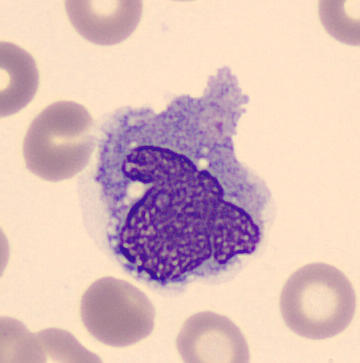Peripheral blood smear.

{"cell_type": "monocyte", "lineage": "myeloid"}